Bone marrow aspirate smear:
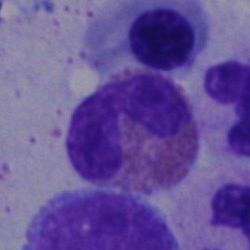 An eosinophilic granulocyte.